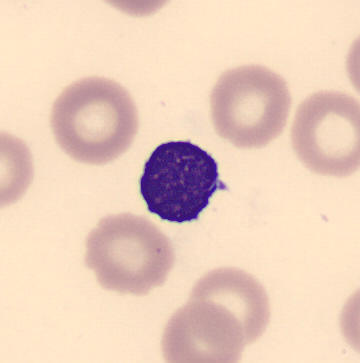

Specimen: peripheral blood film.
Morphological class: lymphocyte.
Lineage: lymphoid.

Acquisition: Cropped around one cell.